Bone marrow smear: 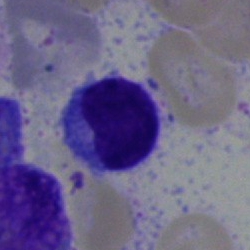

Showing a lymphocyte.